Bone marrow aspirate smear. Pappenheim-stained:
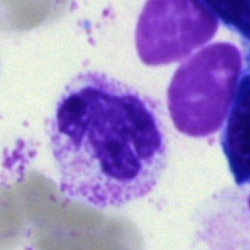

Q: Which cell type is shown here?
A: It is a neutrophil (segmented).